Bone marrow aspirate smear; 250×250 px
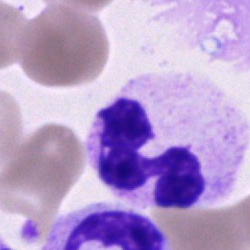

A neutrophil (segmented).